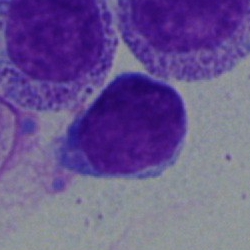
A lymphocyte.